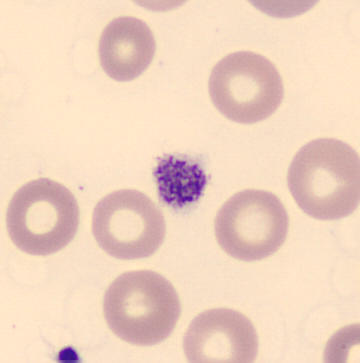

{"cell_type": "platelet"}